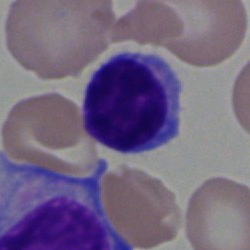

A lymphocyte.